Pappenheim-stained; bone marrow smear:
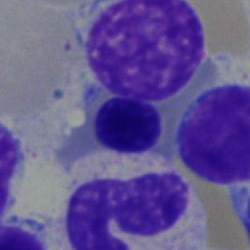Impression → erythroblast.